Bone marrow smear — 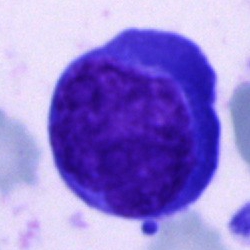

Cell at the center identified as a blast.